MGG-stained · bone marrow aspirate smear — 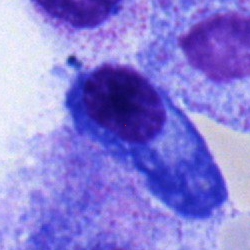 Morphology consistent with a plasma cell.